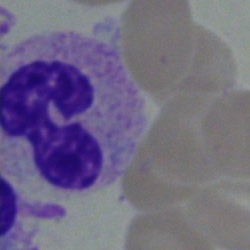

Bone marrow aspirate smear, cell at the center — segmented neutrophil.